Bone marrow aspirate smear · 250 by 250 pixels: 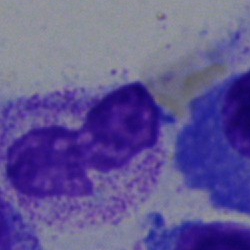 Q: What is the morphological classification of this cell?
A: It is a band-form neutrophil.